Bone marrow aspirate smear.
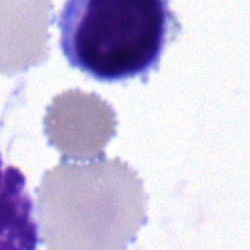Morphology → lymphocyte.